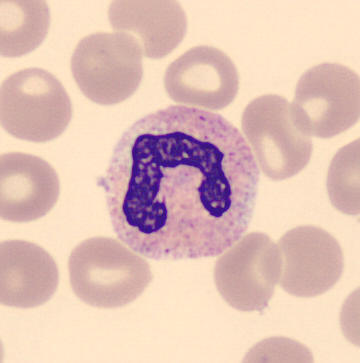Image: Automated cell imaging (CellaVision DM96) · peripheral blood smear. Identified as a segmented neutrophil.